Bone marrow aspirate smear — 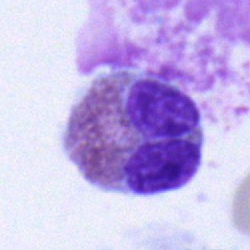

Impression — eosinophilic granulocyte.